Peripheral blood film
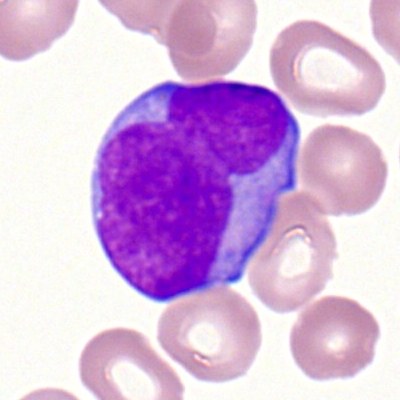
This is a myeloblast.